Cell of interest centered in the field. Bone marrow smear — 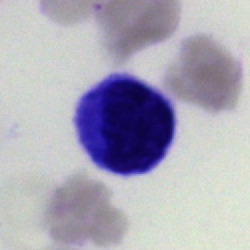

This is a lymphocyte.